Bone marrow smear: 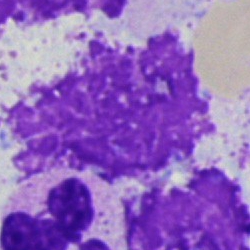
Impression — artifact.